Bone marrow smear — 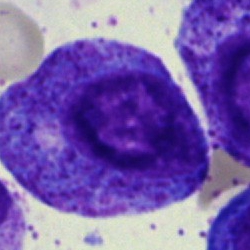 Impression — progranulocyte.